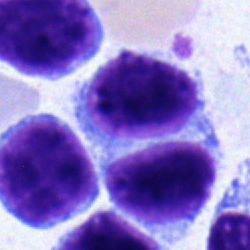 Classification — lymphocyte.